Bone marrow smear · image size 250×250 — 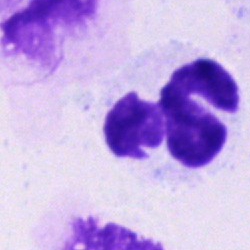

Cell at the center identified as a neutrophil (segmented).